Bone marrow smear: 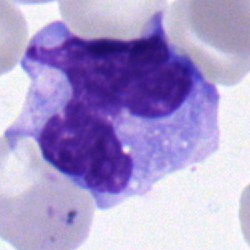 Monocyte.